Single-cell crop · Pappenheim-stained · bone marrow smear
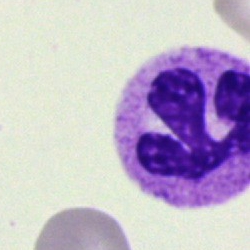
The cell type is polymorphonuclear neutrophil.